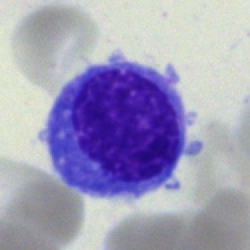

Cell at the center identified as a blast.